May-Grünwald-Giemsa stain; bone marrow aspirate smear; single-cell crop:
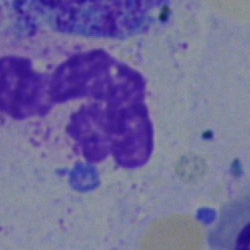
Impression → segmented neutrophil.